Bone marrow aspirate smear.
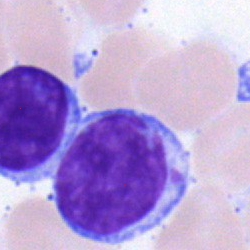 Morphology — lymphocyte.